250 by 250 pixels. Bone marrow aspirate smear:
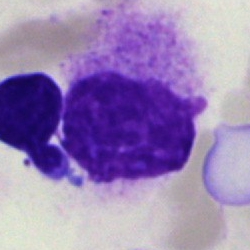
Specimen: bone marrow aspirate smear.
Morphological class: artefact.